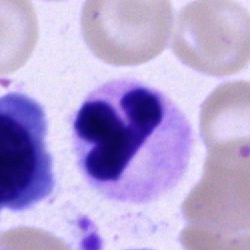Single-cell crop from a bone marrow smear: segmented neutrophil.